Peripheral blood film
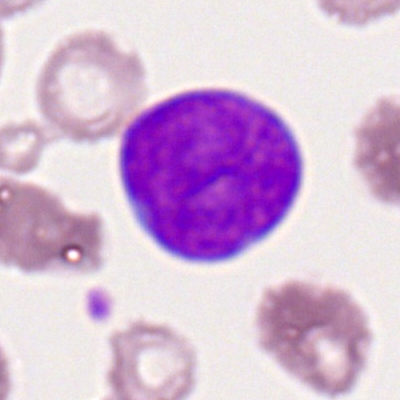
Morphology consistent with a myeloblast.